May-Grünwald-Giemsa/Pappenheim stain; bone marrow smear:
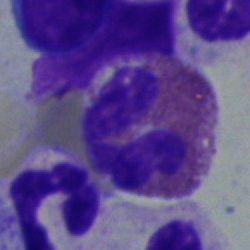
Morphological class = eosinophil.